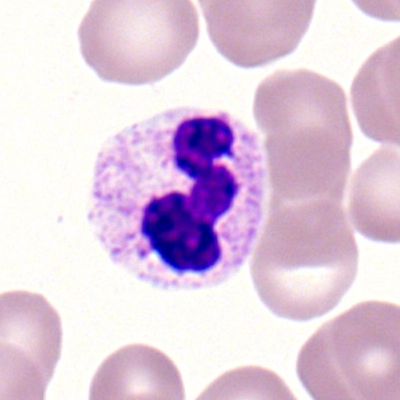
The classification is neutrophil (segmented).